Bone marrow smear.
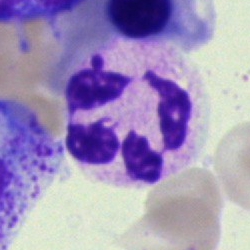Cell at the center identified as a neutrophil (segmented).